Peripheral blood film.
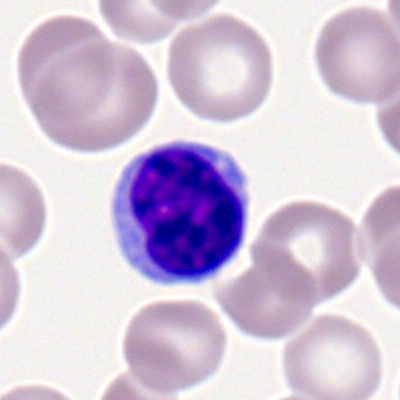Cell: lymphocyte.